Bone marrow smear:
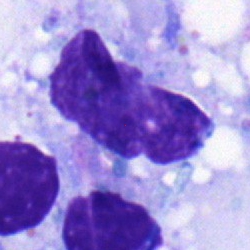Impression — metamyelocyte.